Bone marrow aspirate smear: 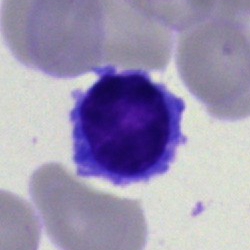A lymphocyte.